Peripheral blood film; Romanowsky-type stain; cropped around one cell — 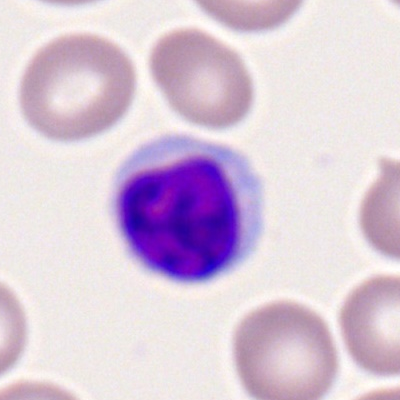 Morphology — lymphocyte.